250 by 250 pixels; bone marrow smear.
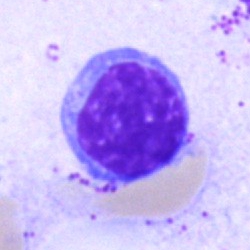
Cell = lymphocyte.